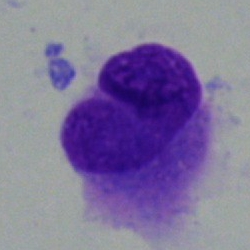

Hairy cell.